Bone marrow smear
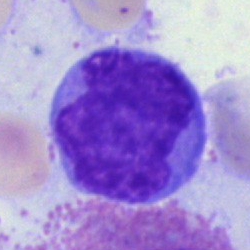

The morphological class is monocyte.